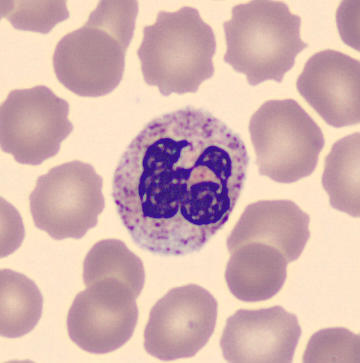
Image: Peripheral blood film · MGG-stained · image size 360×363. The morphological class is polymorphonuclear neutrophil.